Bone marrow aspirate smear
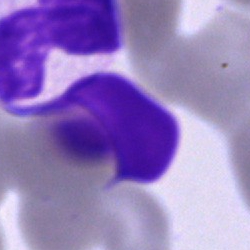 Unidentifiable cell.